May-Grünwald-Giemsa/Pappenheim stain. Cell of interest centered in the field. Bone marrow smear — 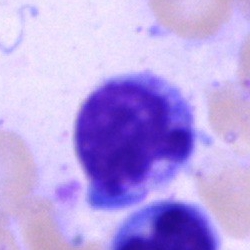
Specimen: bone marrow aspirate smear.
Cell: lymphocyte.